Bone marrow aspirate smear.
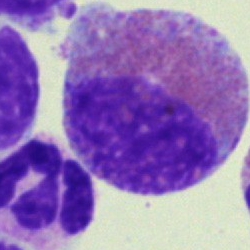

The classification is eosinophil.